Bone marrow aspirate smear
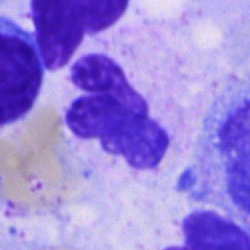 Specimen: bone marrow aspirate smear.
Cell type: neutrophil (segmented).
Lineage: myeloid.